Bone marrow smear: 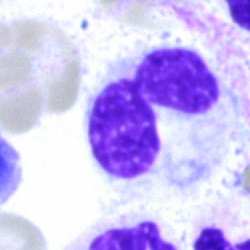Cell = artefact.